Bone marrow aspirate smear: 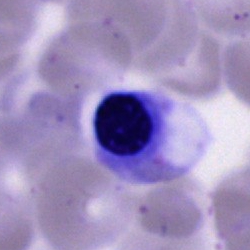
Q: What type of cell is this?
A: An erythroblast.